Bone marrow aspirate smear; 250×250.
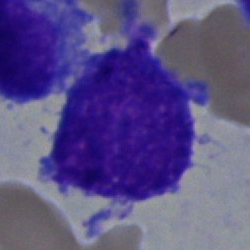

{"cell_type": "blast"}